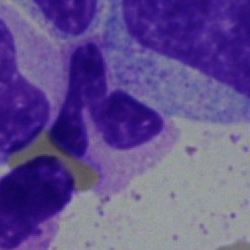Segmented neutrophil.